May-Grünwald-Giemsa/Pappenheim stain; bone marrow smear; 250×250: 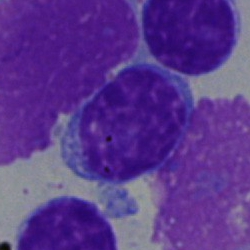{"cell_type": "lymphocyte", "lineage": "lymphoid"}